May-Grünwald-Giemsa/Pappenheim stain. Bone marrow smear. Cropped around one cell — 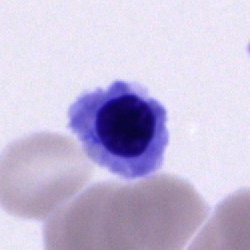 Q: What type of cell is this?
A: This is an unidentifiable cell.